Bone marrow aspirate smear — 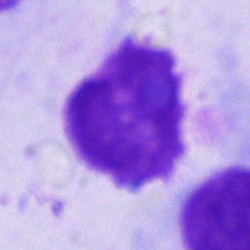 Morphology consistent with an artefact.